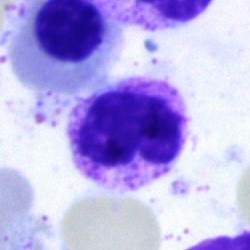

Specimen: bone marrow aspirate smear.
Cell type: neutrophil (segmented).
Lineage: myeloid.